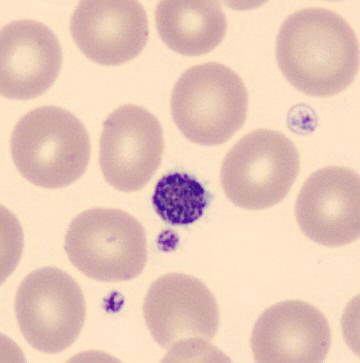

Morphology — thrombocyte.